Cropped around one cell; May-Grünwald-Giemsa-stained; peripheral blood smear
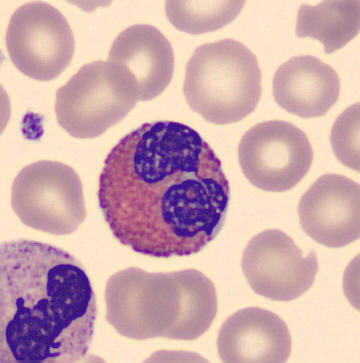 The cell shown is an eosinophil.